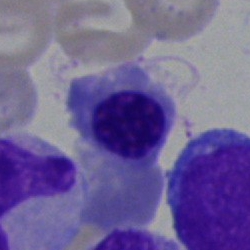

Classification — nucleated red cell.